Bone marrow smear.
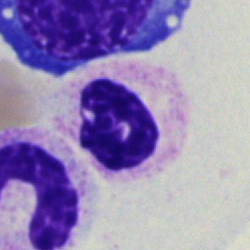Cell type: neutrophil (segmented).